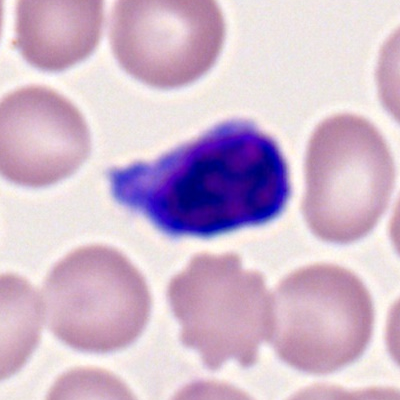

{"cell_type": "typical lymphocyte", "lineage": "lymphoid"}